Bone marrow aspirate smear
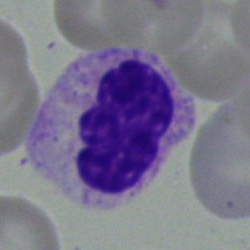

Q: What is the morphological classification of this cell?
A: Segmented neutrophil.